Pappenheim-stained · bone marrow aspirate smear
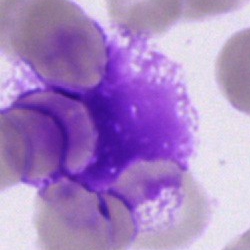 Classification = artefact.